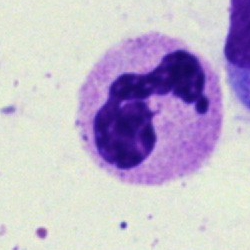Morphology consistent with a segmented neutrophil.